Bone marrow smear. Image size 250×250.
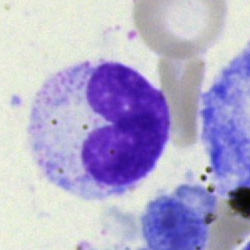Band neutrophil.